Peripheral blood film:
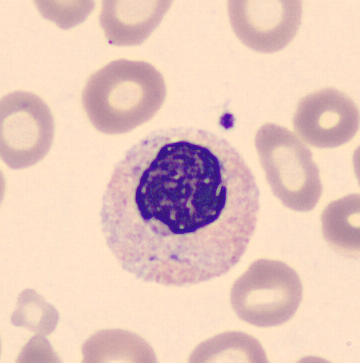

Q: Which cell type is shown here?
A: It is a myelocyte.